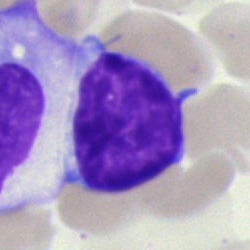

Specimen: bone marrow aspirate smear.
Cell: lymphocyte.
Lineage: lymphoid.